Peripheral blood film
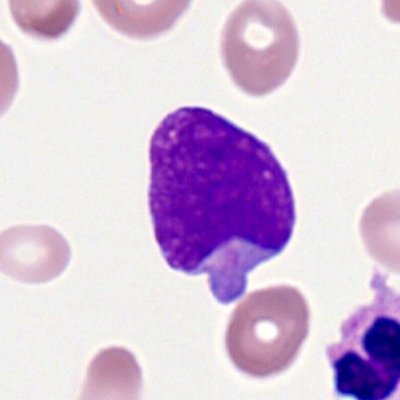
Specimen: peripheral blood smear.
Cell type: myeloblast.
Lineage: myeloid.